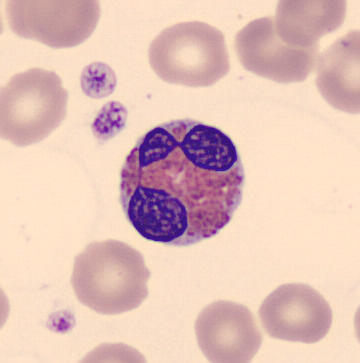 Preparation: Single-cell crop.

Specimen: peripheral blood film.
Classification: eosinophil.